Bone marrow smear — 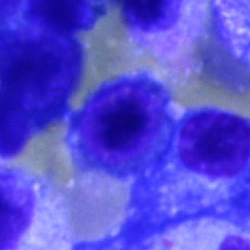The cell type is normoblast.